Cell of interest centered in the field · bone marrow smear — 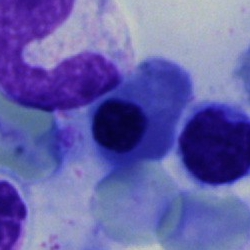

Impression → nucleated red blood cell.